Bone marrow aspirate smear: 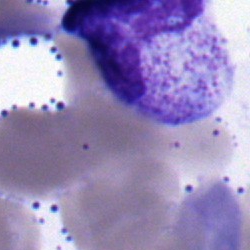

Specimen: bone marrow aspirate smear.
Cell: segmented neutrophil.
Lineage: myeloid.